40× oil immersion. Bone marrow aspirate smear. 250×250.
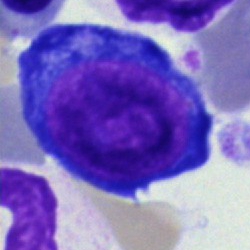
Morphology — proerythroblast.